Bone marrow smear · brightfield, 40× oil-immersion objective — 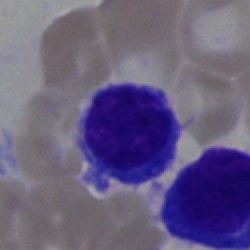

Cell — plasma cell.